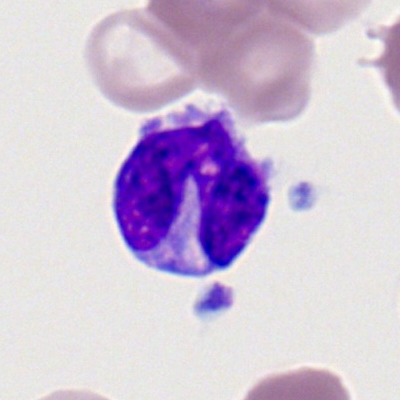

Morphology consistent with a monocyte.